Bone marrow smear.
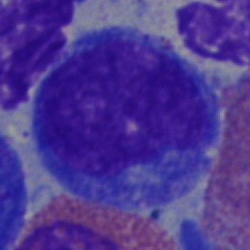 Cell — blast cell.